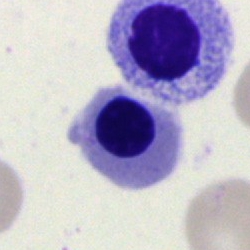 Q: Identify the cell.
A: Nucleated red blood cell.